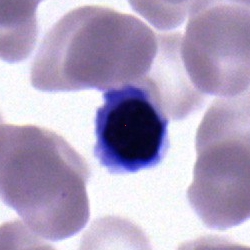
Classification = erythroblast.